Bone marrow aspirate smear.
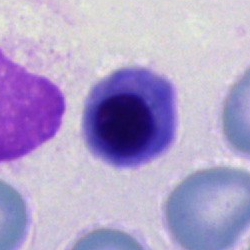
Cell type — normoblast.